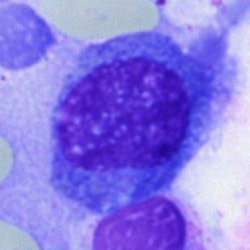
Q: What cell is this?
A: This is a nucleated red blood cell.